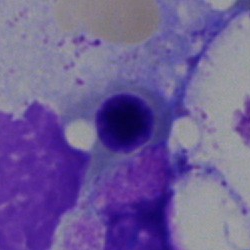
Q: What type of cell is this?
A: Nucleated red cell.